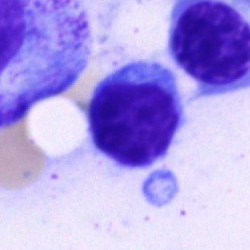

Q: What is shown here?
A: Lymphocyte.